Bone marrow aspirate smear: 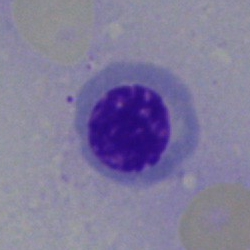

Showing a nucleated red cell.